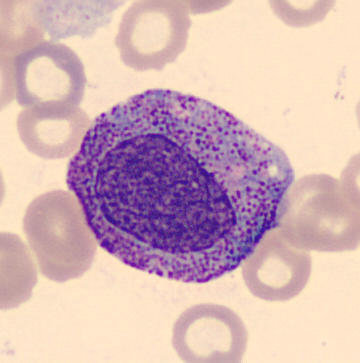

Acquisition: Peripheral blood smear. Image size 360×363.

Q: What is the morphological classification of this cell?
A: This is a promyelocyte.